Bone marrow smear — 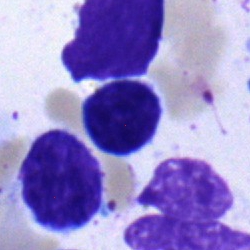
Cell at the center identified as a lymphocyte.